Cell of interest centered in the field; bone marrow smear; brightfield, 40× oil-immersion objective — 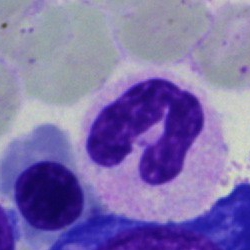

Morphological class: neutrophil (segmented).